Bone marrow aspirate smear · 40× oil immersion: 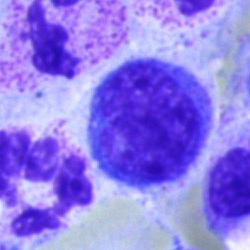
A lymphocyte.